Bone marrow aspirate smear
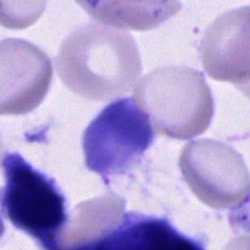
The morphological class is unidentifiable cell.